Image size 250×250 · bone marrow smear — 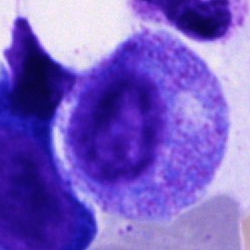
Cell — progranulocyte.